May-Grünwald-Giemsa stain; bone marrow aspirate smear:
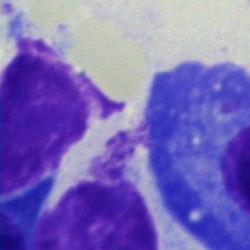 Plasmacyte.